Bone marrow aspirate smear
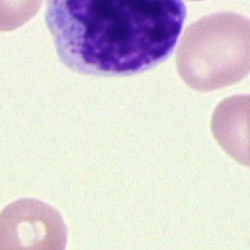Cell at the center identified as an artifact.